Bone marrow smear:
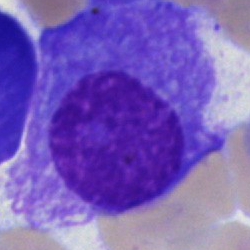
This is a plasmacyte.